Bone marrow smear; 250×250 px: 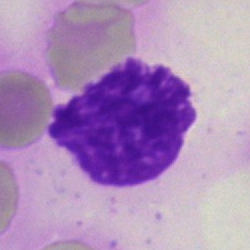
Q: What is shown here?
A: It is an artefact.